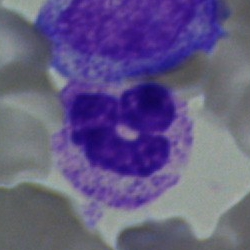 Impression → polymorphonuclear neutrophil.